Bone marrow smear; brightfield microscopy, 40× oil immersion; 250×250: 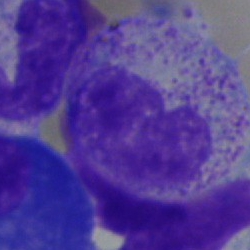 Cell type = metamyelocyte.